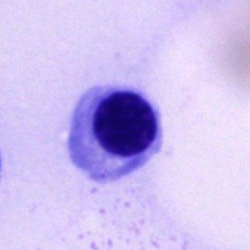

Cell: normoblast.